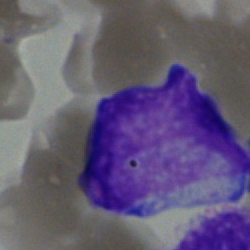

Impression — blast.